May-Grünwald-Giemsa stain. Single-cell crop. Bone marrow smear: 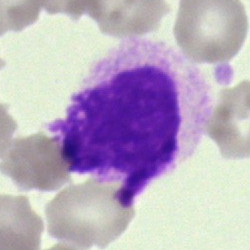
Showing an artefact.